Bone marrow aspirate smear. Cropped around one cell — 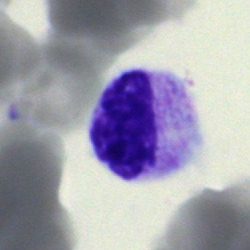
The classification is unidentifiable cell.